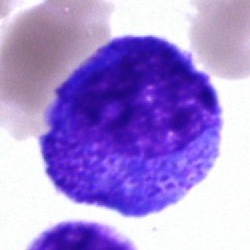

Q: Which cell type is shown here?
A: Progranulocyte.